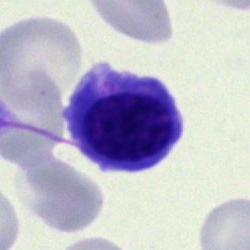
Cell: nucleated red blood cell.